250×250 px. Bone marrow smear
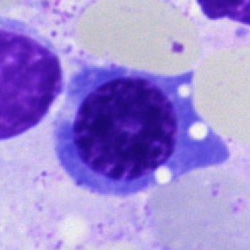Classification = erythroblast.